Bone marrow smear — 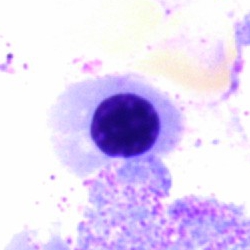Morphology consistent with a nucleated red blood cell.